Brightfield microscopy, 40× oil immersion · bone marrow aspirate smear · MGG-stained
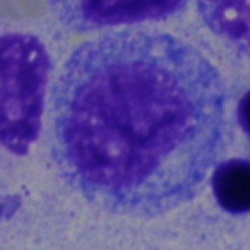 A promyelocyte.